Peripheral blood smear — 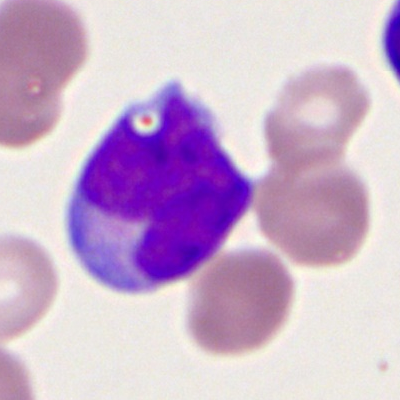 Morphology — myeloblast.